Bone marrow aspirate smear.
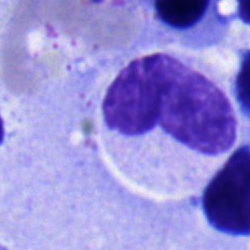

Impression — stab cell.